MGG-stained. Bone marrow aspirate smear.
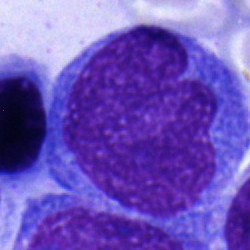
Q: Which cell type is shown here?
A: This is a monocyte.